Bone marrow smear
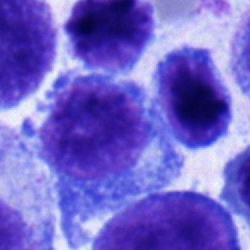

Plasmacyte.